Bone marrow aspirate smear. Cell of interest centered in the field: 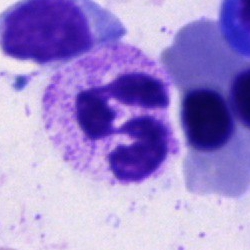

Q: Identify the cell.
A: This is a neutrophil (segmented).